Peripheral blood film; single-cell crop
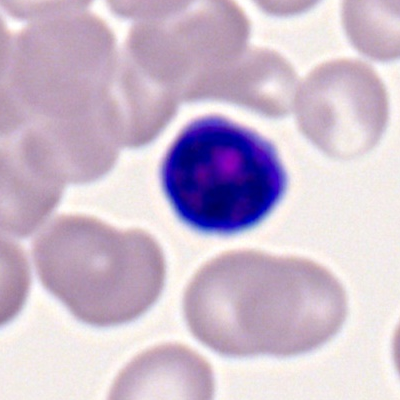 Impression → lymphocyte.